Bone marrow aspirate smear · cell of interest centered in the field · May-Grünwald-Giemsa/Pappenheim stain
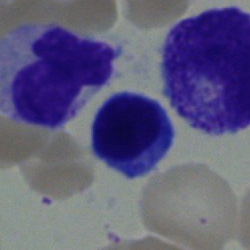 Specimen: bone marrow aspirate smear.
Cell: lymphocyte.